Bone marrow aspirate smear:
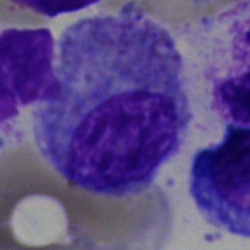{"cell_type": "promyelocyte"}